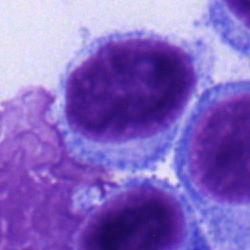

Q: What is the morphological classification of this cell?
A: Lymphocyte.